Bone marrow aspirate smear
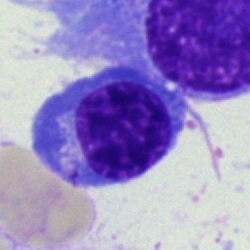

Cell at the center identified as a normoblast.